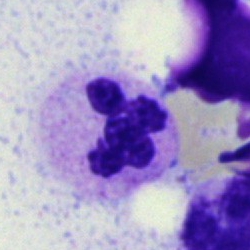

Morphology consistent with a neutrophil (segmented).